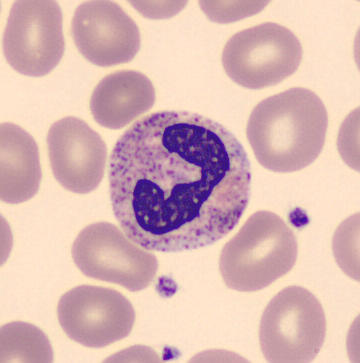
Morphology consistent with a stab cell.

Image: May Grünwald-Giemsa stain · imaged on a CellaVision DM96 analyser · peripheral blood film.